Bone marrow smear; single-cell crop.
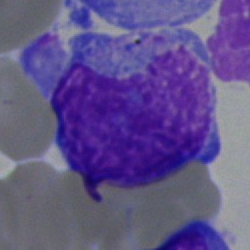

Morphology → blast.